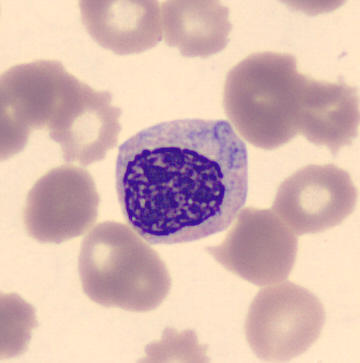 Preparation: Peripheral blood film · 360×363 px.
Impression — myelocyte.